Bone marrow aspirate smear — 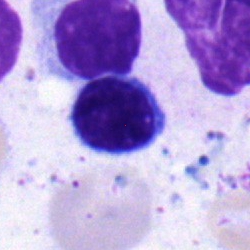

Q: Which cell type is shown here?
A: It is a lymphocyte.